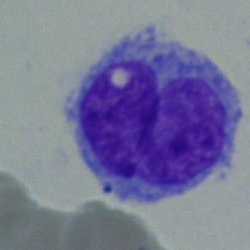 Cell type: monocyte.